Bone marrow aspirate smear.
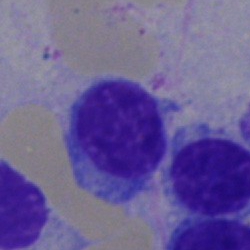

A lymphocyte.